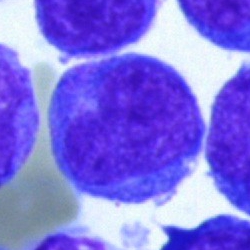
Morphological class: blast.